Bone marrow smear — 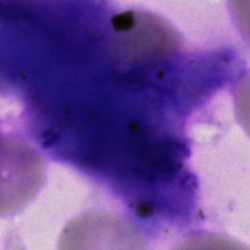 Cell type — artifact.